Bone marrow smear.
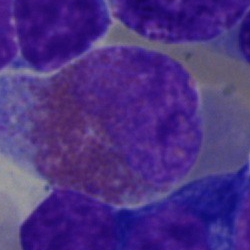Cell type = eosinophilic granulocyte.